May-Grünwald-Giemsa/Pappenheim stain · bone marrow aspirate smear.
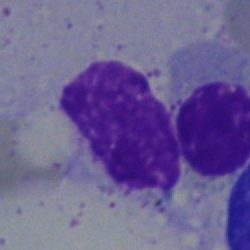 Showing an artifact.